Bone marrow aspirate smear. May-Grünwald-Giemsa stain
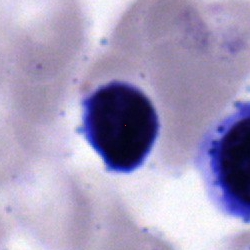Impression → lymphocyte.